Bone marrow aspirate smear.
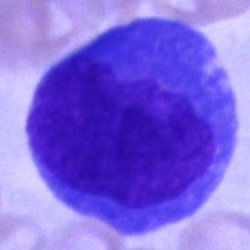The classification is blast.